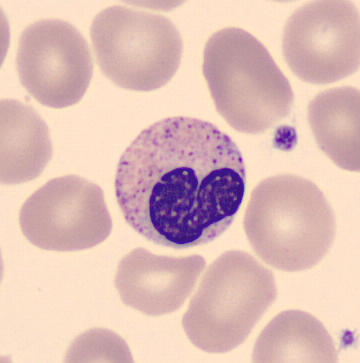
Acquisition: Peripheral blood film. Morphology — band neutrophil.